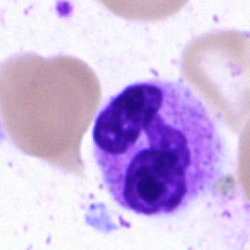Morphology — polymorphonuclear neutrophil.